Bone marrow aspirate smear:
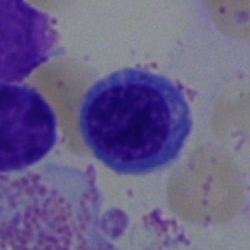Classification: normoblast.